Bone marrow aspirate smear; 250×250 — 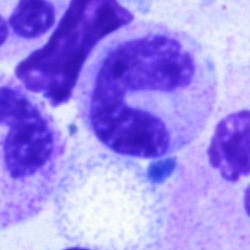
Band-form neutrophil.